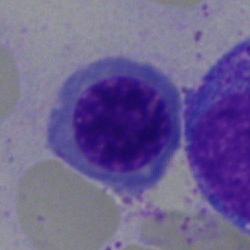 Morphology → nucleated red blood cell.